Bone marrow smear:
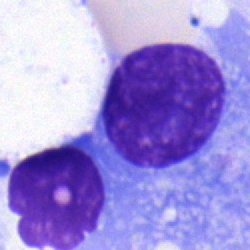Q: What is the morphological classification of this cell?
A: Plasmacyte.